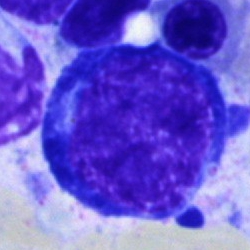Impression — erythroblast.